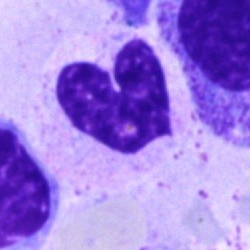

Classification — band-form neutrophil.